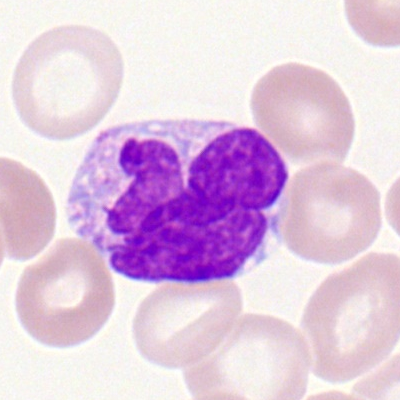
Impression — monocyte.